Bone marrow smear.
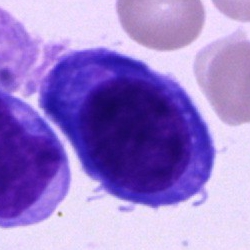

This is an erythroblast.